250×250 px · bone marrow smear — 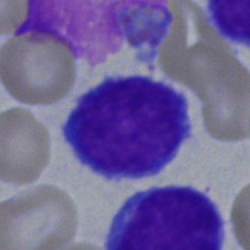Morphology consistent with a lymphocyte.